Brightfield microscopy, 40× oil immersion · bone marrow aspirate smear
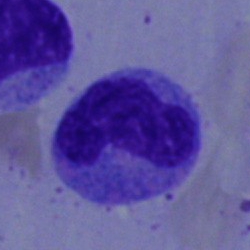 The cell shown is a monocyte.